Bone marrow smear — 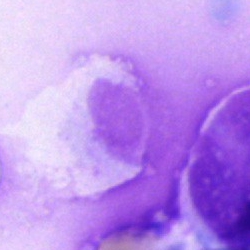
Cell type: artifact.